250 by 250 pixels · bone marrow aspirate smear · single-cell crop.
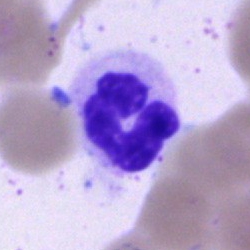
Q: Identify the cell.
A: It is a polymorphonuclear neutrophil.